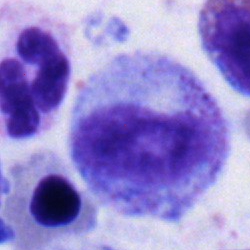Specimen: bone marrow aspirate smear.
Classification: promyelocyte.